Bone marrow aspirate smear
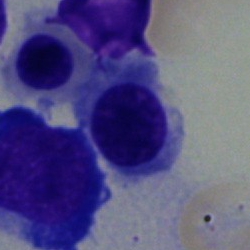

{"cell_type": "nucleated red blood cell"}